Bone marrow smear · May-Grünwald-Giemsa stain
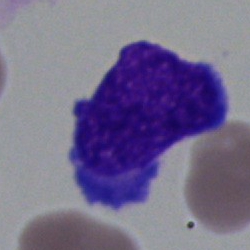

Morphology consistent with a blast.